250×250. Bone marrow smear
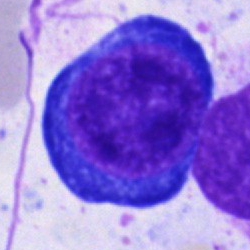
{"cell_type": "pronormoblast", "lineage": "erythroid"}